MGG-stained. 250×250 px. Bone marrow aspirate smear — 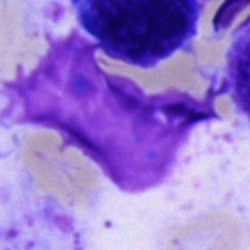
This is an artefact.